Image size 250×250. Bone marrow aspirate smear: 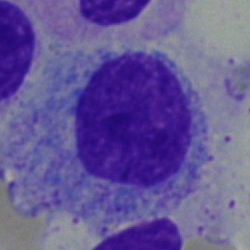
Cell type: myelocyte.